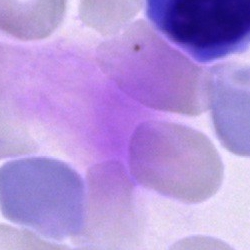Morphology — artifact.